Bone marrow aspirate smear
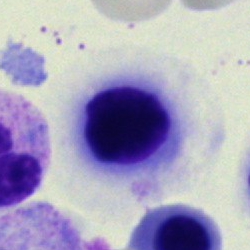 The cell shown is a normoblast.